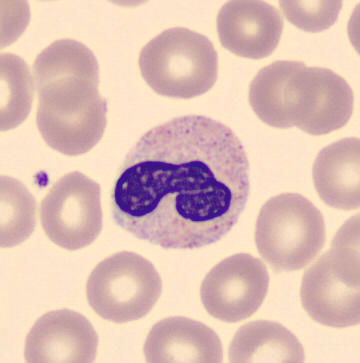
360×363. Peripheral blood film.
Morphology → band-form neutrophil.